Brightfield, 40× oil-immersion objective; bone marrow aspirate smear
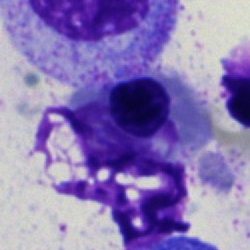Impression → nucleated red blood cell.